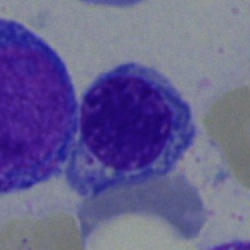
{"cell_type": "nucleated red blood cell", "lineage": "erythroid"}